Bone marrow aspirate smear
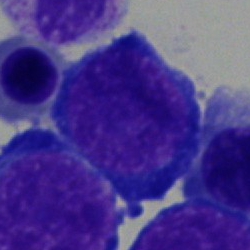This is an erythroblast.